Bone marrow smear:
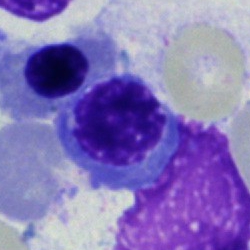Showing a nucleated red blood cell.